Bone marrow aspirate smear:
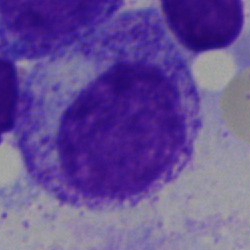

{"cell_type": "myelocyte"}